Image size 250×250; cropped around one cell; bone marrow smear: 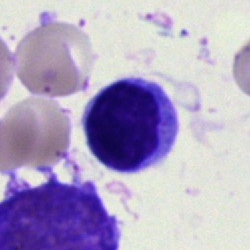 Q: What is shown here?
A: It is a lymphocyte.